Bone marrow smear: 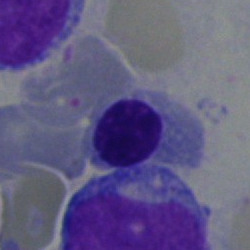
Specimen: bone marrow aspirate smear.
Classification: erythroblast.
Lineage: erythroid.